Bone marrow aspirate smear; brightfield, 40× oil-immersion objective
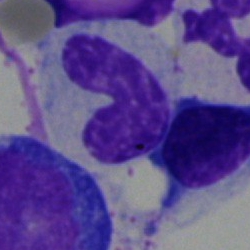 The cell type is stab cell.